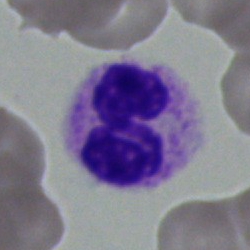 A neutrophil (segmented) on a bone marrow smear.